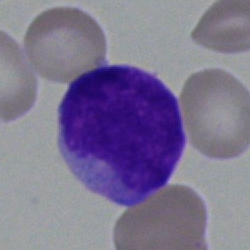Specimen: bone marrow aspirate smear.
Morphological class: blast.